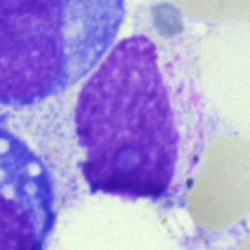 Cell at the center identified as an artefact.